250 by 250 pixels. Bone marrow aspirate smear
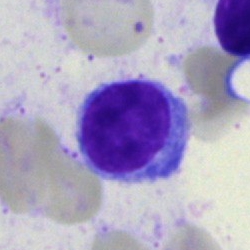
Cell at the center identified as a lymphocyte.